Bone marrow aspirate smear.
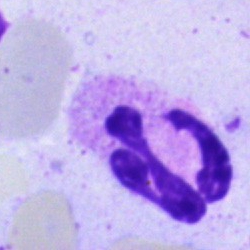
This is a neutrophil (segmented).